Peripheral blood film:
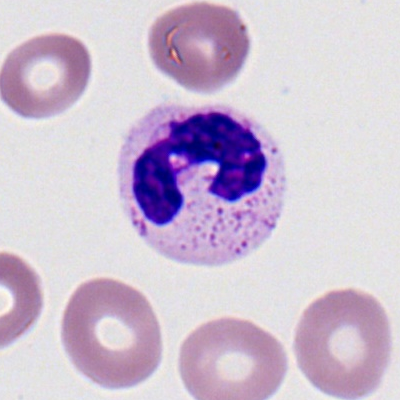Morphology consistent with a segmented neutrophil.